Bone marrow smear.
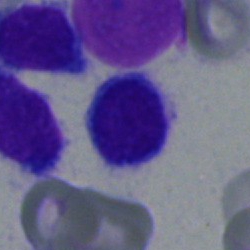 This is a lymphocyte.